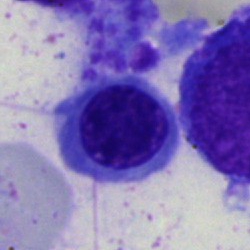Cell at the center identified as an erythroblast.